Pappenheim-stained · bone marrow smear
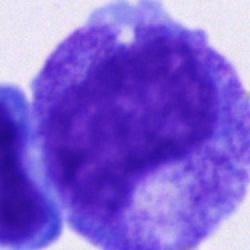Morphological class = promyelocyte.